Peripheral blood smear
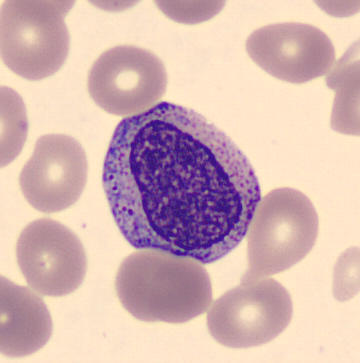
Myelocyte.